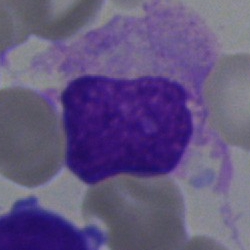

Artefact.